Bone marrow aspirate smear · 250 by 250 pixels · cell of interest centered in the field:
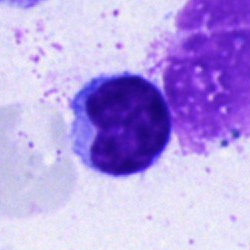
Morphology consistent with a lymphocyte.